Bone marrow aspirate smear; May-Grünwald-Giemsa/Pappenheim stain:
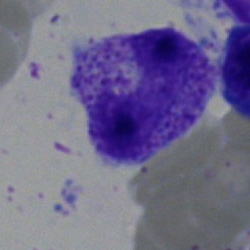Showing a band neutrophil.